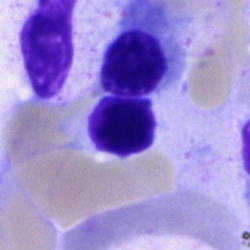
This is a nucleated red blood cell.